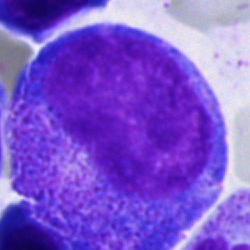
Cell type — promyelocyte.